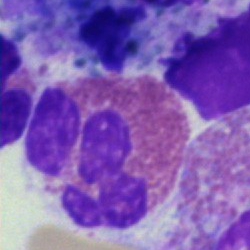

Morphology → eosinophil.